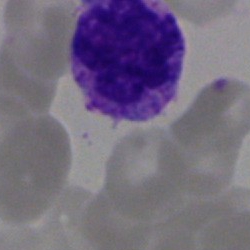 {"cell_type": "basophil", "lineage": "myeloid"}